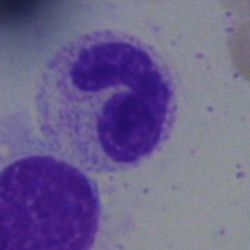 Bone marrow smear showing a neutrophil (band).